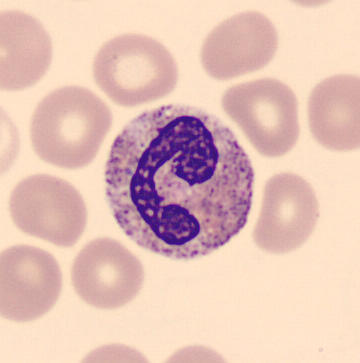

Q: What is this?
A: It is a band-form neutrophil.

Acquisition: 360×363. Peripheral blood film. Imaged on a CellaVision DM96 analyser.